Bone marrow aspirate smear:
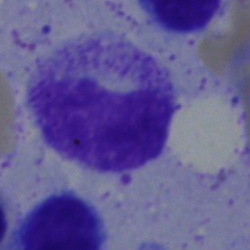
A metamyelocyte.